Bone marrow aspirate smear: 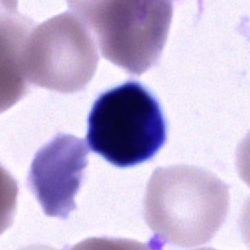
Q: What type of cell is this?
A: It is an unidentifiable cell.